Bone marrow aspirate smear — 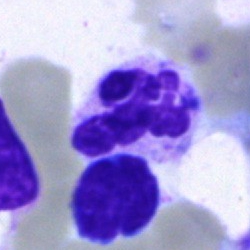
A neutrophil (segmented).